Bone marrow aspirate smear · brightfield microscopy, 40× oil immersion — 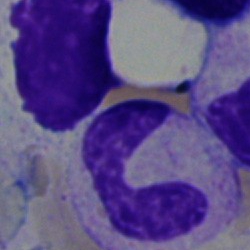

Cell = band neutrophil.